Bone marrow smear; brightfield, 40× oil-immersion objective — 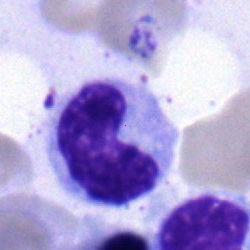Metamyelocyte.